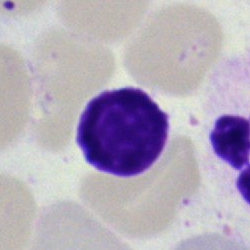

Q: What is shown here?
A: This is an artefact.